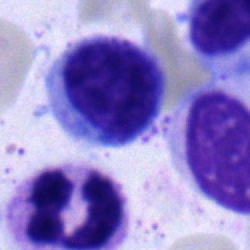
Morphology consistent with a myelocyte.